Peripheral blood film
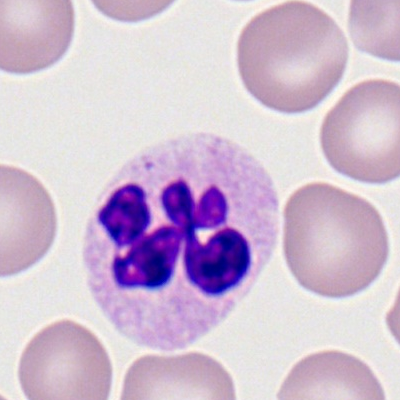 A neutrophil (segmented).